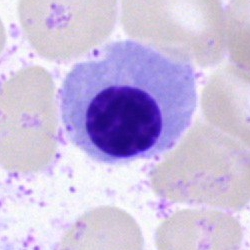
This is a normoblast.